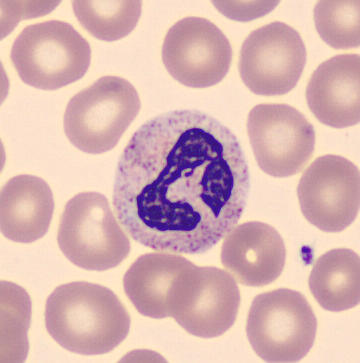 Identified as a segmented neutrophil.